Peripheral blood film. Field centered on one cell. 100× objective, oil immersion.
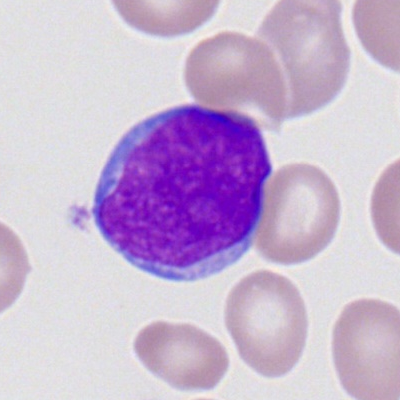 Morphological class — myeloid blast.